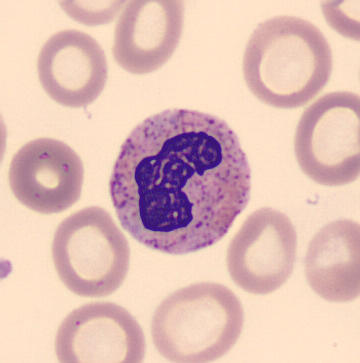Showing a band neutrophil.

Preparation: Cropped around one cell; peripheral blood film.